Field centered on one cell. Bone marrow smear — 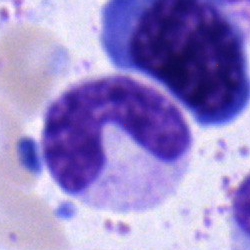
Specimen: bone marrow smear.
Cell: neutrophil (band).